Bone marrow aspirate smear.
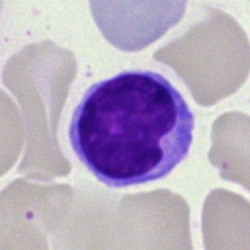

Q: Identify the cell.
A: A lymphocyte.